Bone marrow smear; Pappenheim-stained
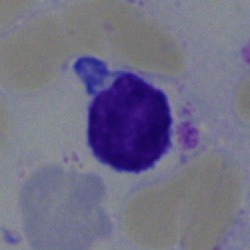

Morphology consistent with a segmented neutrophil.